250 by 250 pixels; bone marrow smear:
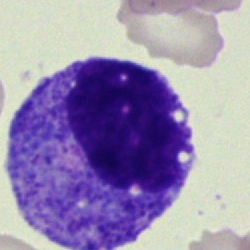 The cell is progranulocyte.